Cell of interest centered in the field; bone marrow smear; 40× objective, oil immersion:
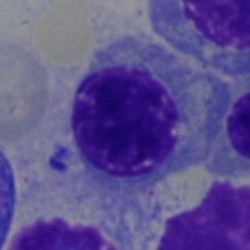 This is an erythroblast.